Bone marrow aspirate smear. May-Grünwald-Giemsa stain: 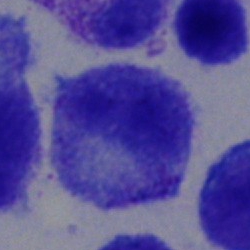Q: Identify the cell.
A: This is a myelocyte.